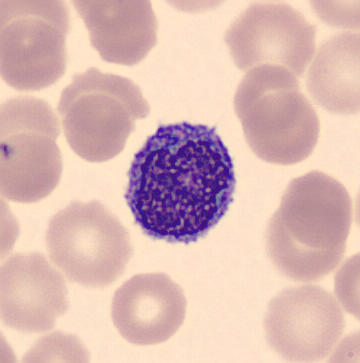
Peripheral blood film · May Grünwald-Giemsa stain.

Cell = monocyte.